Bone marrow aspirate smear · 250×250.
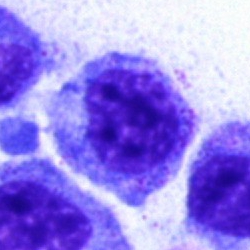Specimen: bone marrow aspirate smear.
Morphological class: progranulocyte.
Lineage: myeloid.